Bone marrow smear. May-Grünwald-Giemsa/Pappenheim stain
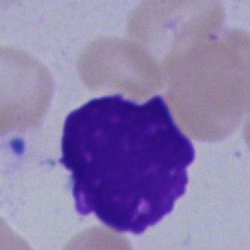

Artefact.